Bone marrow aspirate smear:
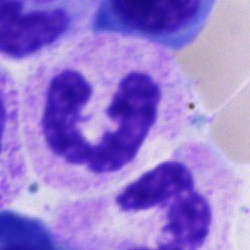

Specimen: bone marrow smear.
Morphological class: band neutrophil.